Brightfield, 40× oil-immersion objective. Bone marrow aspirate smear: 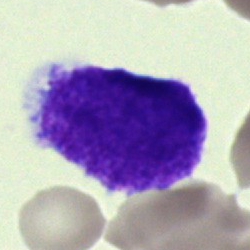

Classification: blast.